Bone marrow smear. Cropped around one cell
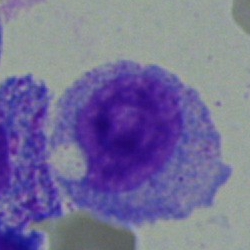
Showing a myelocyte.